Bone marrow aspirate smear.
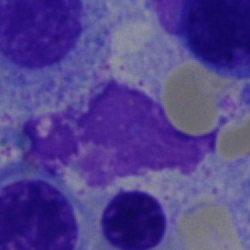 Cell — artefact.